Bone marrow smear
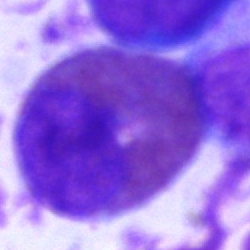

An eosinophilic granulocyte.